Field centered on one cell; 250×250; bone marrow aspirate smear:
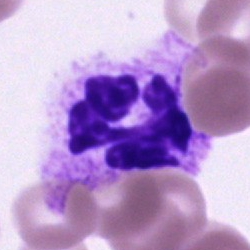

Morphology → segmented neutrophil.